Bone marrow smear · May-Grünwald-Giemsa/Pappenheim stain: 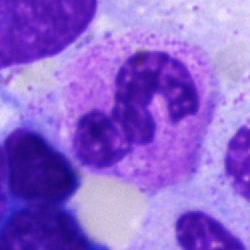

A neutrophil (segmented).